Bone marrow aspirate smear. 250×250 px. May-Grünwald-Giemsa/Pappenheim stain
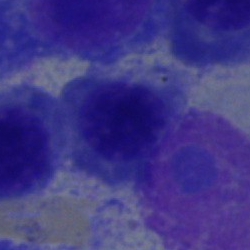
An erythroblast.